Bone marrow aspirate smear — 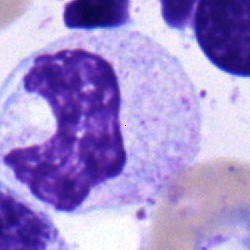The morphological class is band-form neutrophil.